Peripheral blood film — 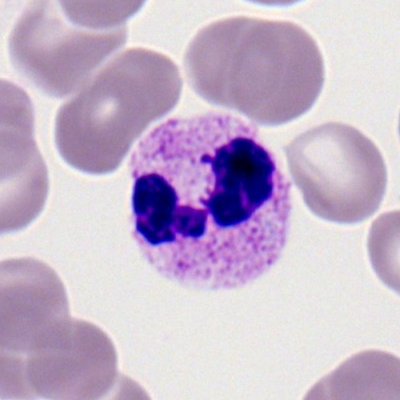

{"cell_type": "segmented neutrophil", "lineage": "myeloid"}